Bone marrow aspirate smear
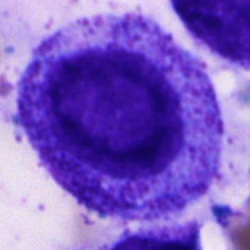 Morphology consistent with a promyelocyte.